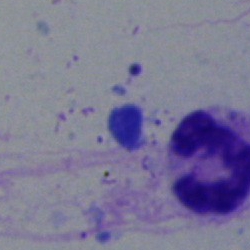 Morphology consistent with a polymorphonuclear neutrophil.